Bone marrow smear.
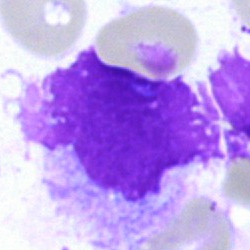Morphology → artifact.